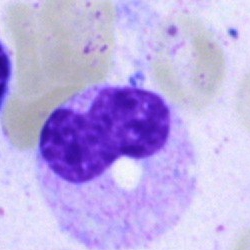This is a neutrophil (band).